Bone marrow aspirate smear · Pappenheim-stained · 40× oil immersion:
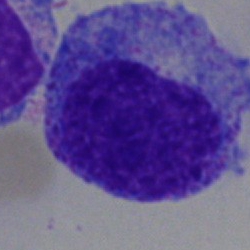
Morphological class: progranulocyte.